Bone marrow aspirate smear — 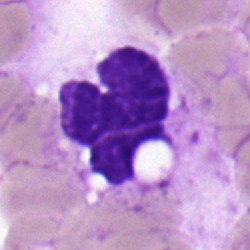 Cell — segmented neutrophil.